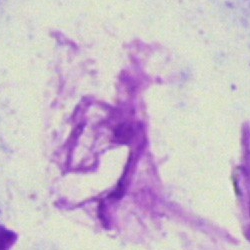

Q: What is shown here?
A: It is an artifact.